Bone marrow aspirate smear · Pappenheim-stained
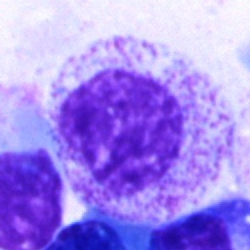 The cell shown is a myelocyte.